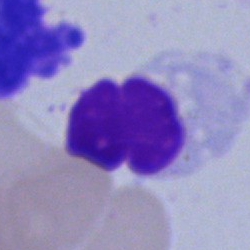
Q: What is shown here?
A: It is an artefact.